May-Grünwald-Giemsa/Pappenheim stain. 250×250. Bone marrow aspirate smear: 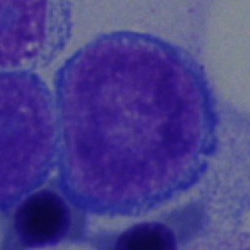
Q: What is the morphological classification of this cell?
A: It is a blast cell.